Bone marrow smear. Field centered on one cell.
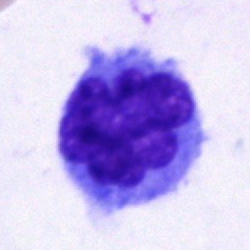
Q: Which cell type is shown here?
A: This is a monocyte.